Bone marrow smear: 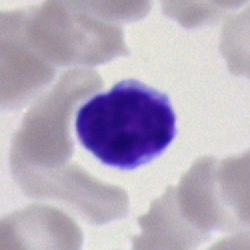Showing a lymphocyte.